Brightfield microscopy, 40× oil immersion · bone marrow smear: 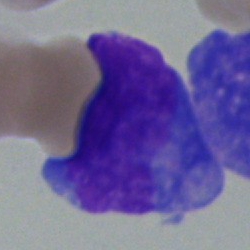

Morphological class = blast.